Bone marrow aspirate smear: 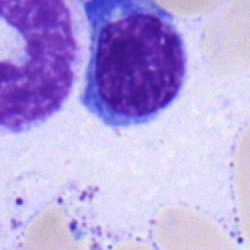 A nucleated red cell.